Bone marrow aspirate smear; cell of interest centered in the field; brightfield microscopy, 40× oil immersion:
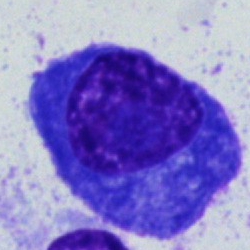Morphology consistent with a plasmacyte.